Peripheral blood smear
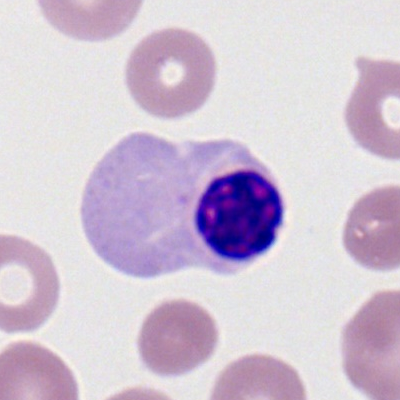 Morphology consistent with a nucleated red blood cell.